Brightfield, 40× oil-immersion objective; bone marrow aspirate smear:
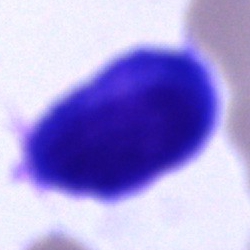 Q: Which cell type is shown here?
A: A plasma cell.